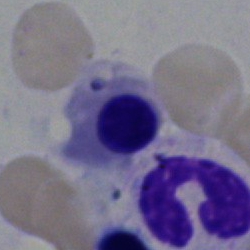 Morphology — erythroblast.